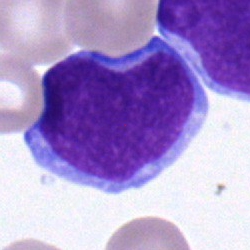

Impression → blast cell.